May-Grünwald-Giemsa/Pappenheim stain · bone marrow smear · 40× oil immersion — 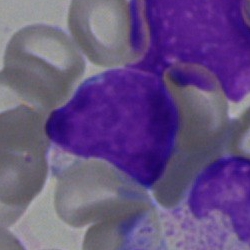
Morphological class = lymphocyte.